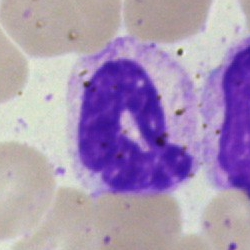

This is a segmented neutrophil.